Bone marrow aspirate smear:
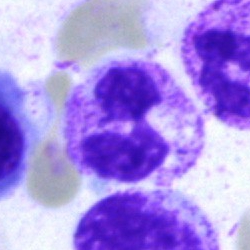

A polymorphonuclear neutrophil.